Bone marrow smear
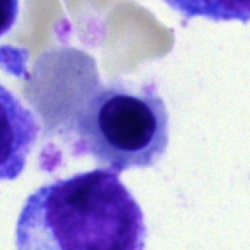

Showing a normoblast.